Cell of interest centered in the field; bone marrow smear:
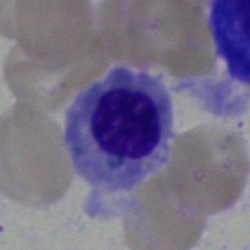
Q: What is shown here?
A: Erythroblast.